Bone marrow smear; May-Grünwald-Giemsa stain; field centered on one cell
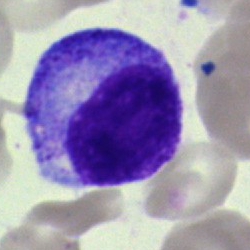 Specimen: bone marrow smear.
Classification: progranulocyte.